Field centered on one cell; bone marrow aspirate smear.
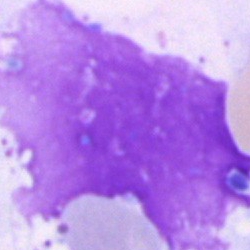
This is an artifact.